Bone marrow smear.
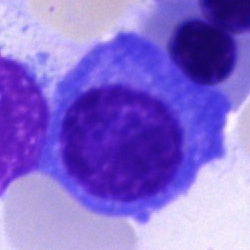Q: Identify the cell.
A: This is a plasmacyte.